MGG-stained; bone marrow aspirate smear — 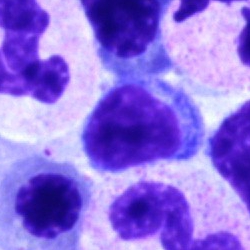 Cell type: lymphocyte.